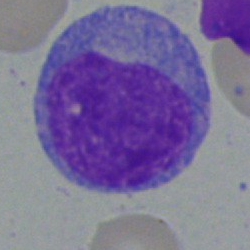Cell = blast.